Bone marrow smear · 250×250: 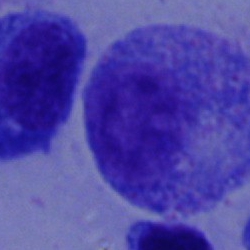

Showing a progranulocyte.